Bone marrow smear.
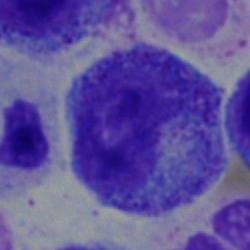
{"cell_type": "progranulocyte"}